Brightfield microscopy, 40× oil immersion; bone marrow smear
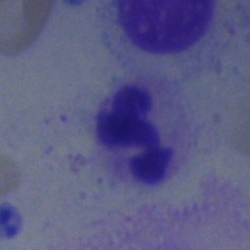

Cell at the center identified as a polymorphonuclear neutrophil.